250×250 px. 40× objective, oil immersion. Bone marrow smear
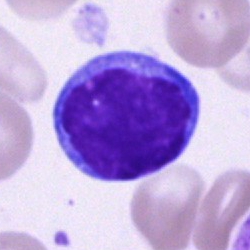

A lymphocyte.